Bone marrow aspirate smear — 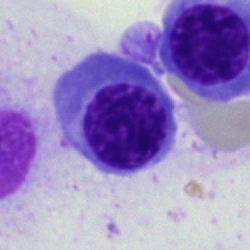

This is a nucleated red cell.